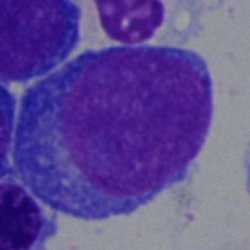 Morphology → pronormoblast.